Bone marrow aspirate smear
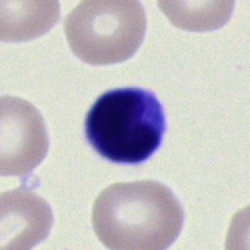

The classification is lymphocyte.